250 by 250 pixels · bone marrow smear:
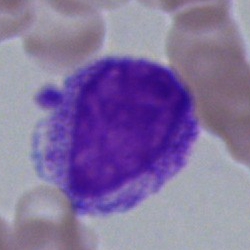Morphological class — myelocyte.